Bone marrow aspirate smear; 250×250.
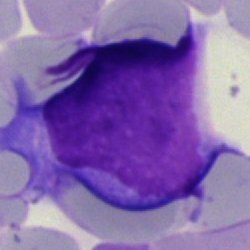

This is a blast.